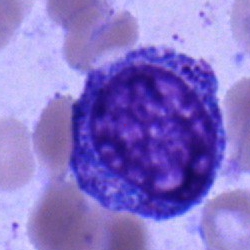

Promyelocyte.